Bone marrow smear. 40× objective, oil immersion
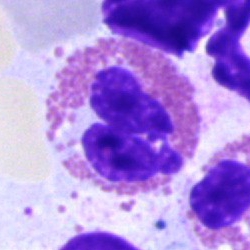{"cell_type": "eosinophilic granulocyte"}